250 by 250 pixels. Bone marrow aspirate smear
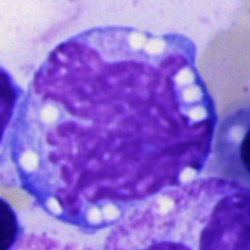
A monocyte.